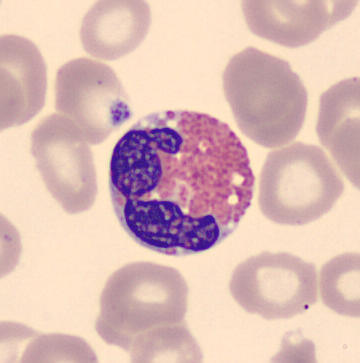

Q: What cell is this?
A: It is an eosinophil.
Automated cell imaging (CellaVision DM96). Peripheral blood smear.